Bone marrow aspirate smear. Field centered on one cell.
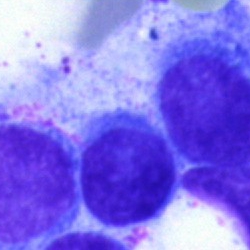Specimen: bone marrow smear.
Classification: lymphocyte.
Lineage: lymphoid.